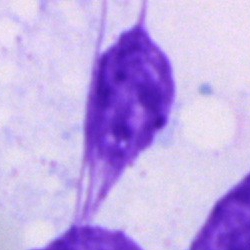
Classification — artefact.